Bone marrow aspirate smear.
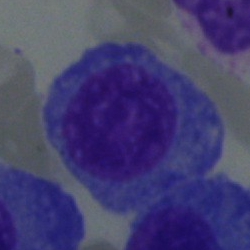

A plasmacyte.